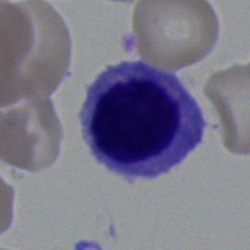 Specimen: bone marrow aspirate smear.
Cell type: nucleated red cell.
Lineage: erythroid.